May-Grünwald-Giemsa/Pappenheim stain. Bone marrow aspirate smear — 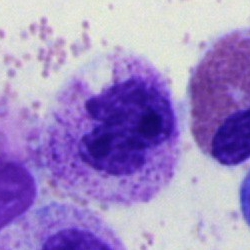

Q: What type of cell is this?
A: This is a polymorphonuclear neutrophil.